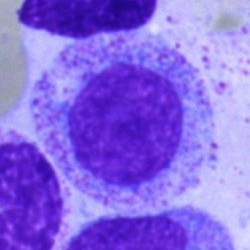Classification — myelocyte.